250 by 250 pixels · bone marrow aspirate smear · single-cell crop: 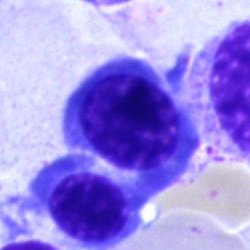

Morphological class = normoblast.